Bone marrow aspirate smear; 40× objective, oil immersion.
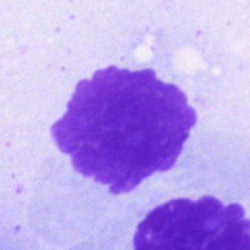 This is an artifact.